Bone marrow aspirate smear · field centered on one cell
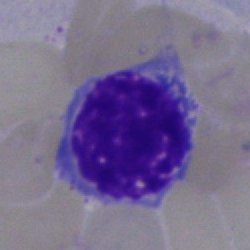Q: What is the morphological classification of this cell?
A: This is an erythroblast.